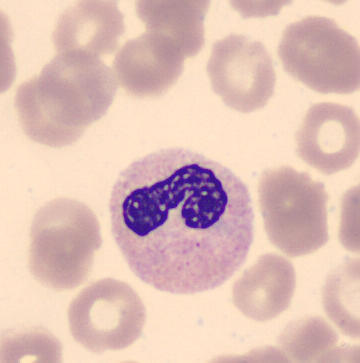
Peripheral blood smear.
This is a stab cell.